Bone marrow smear:
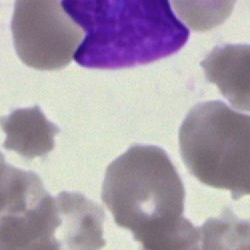Morphology consistent with an artifact.